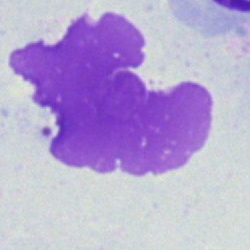

Morphological class = artifact.